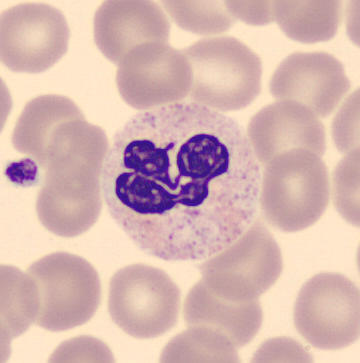
Peripheral blood film.
Impression — segmented neutrophil.